Romanowsky stain. Peripheral blood film — 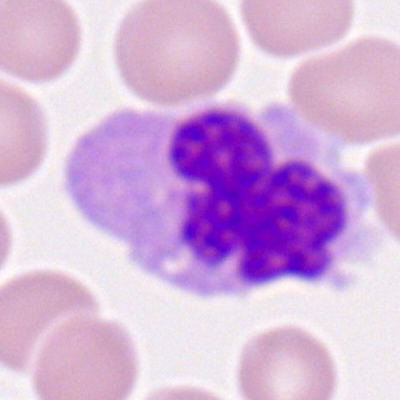

{"cell_type": "monocyte", "lineage": "myeloid"}